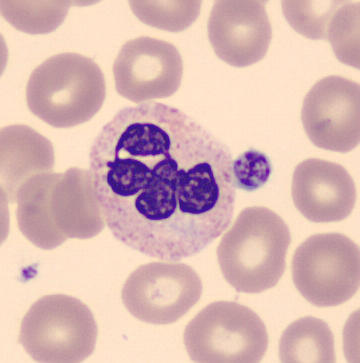 Morphological class: neutrophil (segmented).
Peripheral blood smear. Single-cell crop. CellaVision DM96 digital cell image.